Bone marrow smear; cell of interest centered in the field; 40× oil immersion.
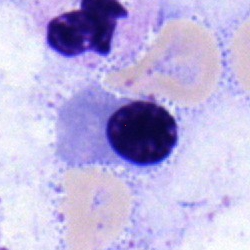

Classification — normoblast.